Bone marrow smear; Pappenheim-stained; image size 250×250:
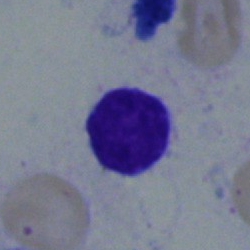

Morphological class — lymphocyte.